Field centered on one cell · bone marrow smear · 40× objective, oil immersion — 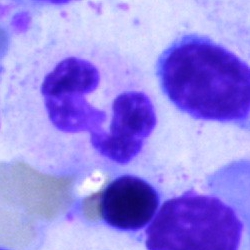Impression — neutrophil (segmented).